Image size 250×250. Bone marrow smear. Pappenheim-stained.
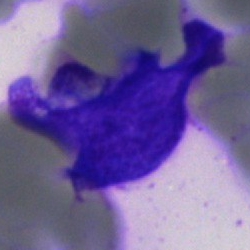 Cell — artefact.